Bone marrow smear · 250 by 250 pixels:
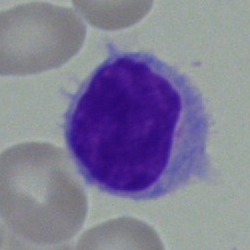

Morphology consistent with a lymphocyte.